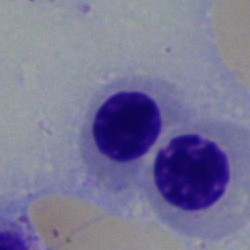
{"cell_type": "nucleated red blood cell"}